Bone marrow aspirate smear
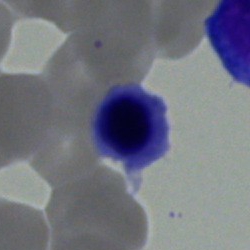

An erythroblast.